Bone marrow aspirate smear; field centered on one cell; 250×250 px
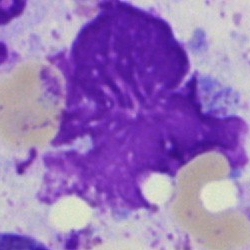

Q: What is shown here?
A: Artifact.